Bone marrow smear
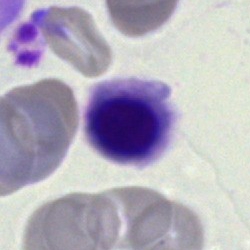Showing a nucleated red blood cell.